Peripheral blood film.
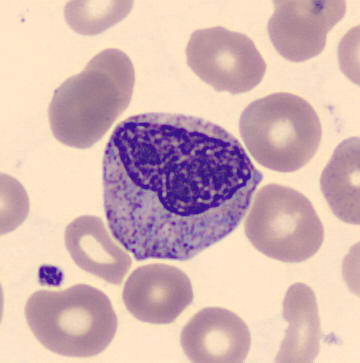 This is a metamyelocyte.